Bone marrow smear
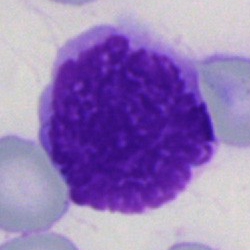

Morphological class: artefact.